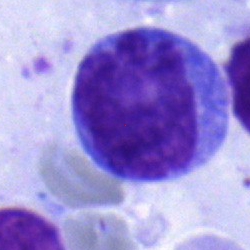

{"cell_type": "monocyte", "lineage": "myeloid"}